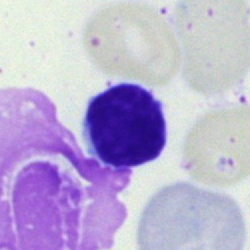
Specimen: bone marrow aspirate smear.
Cell: lymphocyte.
Lineage: lymphoid.